Bone marrow smear — 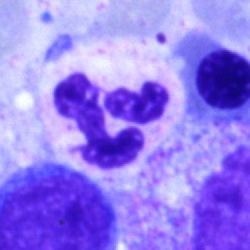Morphology consistent with a segmented neutrophil.